250 by 250 pixels; bone marrow smear; May-Grünwald-Giemsa stain.
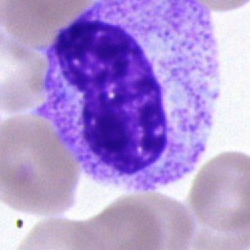

Q: Which cell type is shown here?
A: This is a stab cell.